Peripheral blood smear; 100× objective, oil immersion — 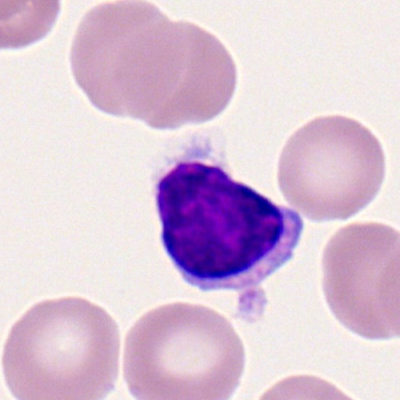
Typical lymphocyte.